Bone marrow aspirate smear:
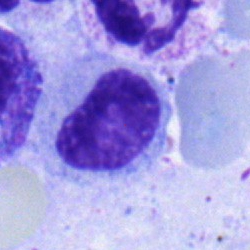
The cell is metamyelocyte.